Brightfield, 40× oil-immersion objective · bone marrow smear: 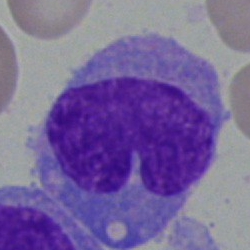 Specimen: bone marrow smear.
Cell: monocyte.
Lineage: myeloid.